Bone marrow smear.
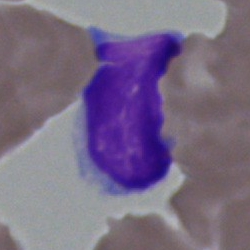Morphology consistent with a lymphocyte.